250 by 250 pixels; bone marrow smear: 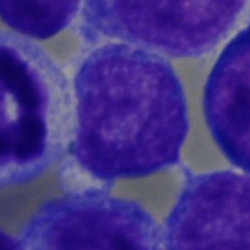Impression — lymphocyte.